250×250 · bone marrow smear · brightfield microscopy, 40× oil immersion
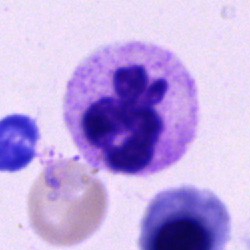

Specimen: bone marrow aspirate smear.
Cell type: neutrophil (segmented).
Lineage: myeloid.